Bone marrow smear:
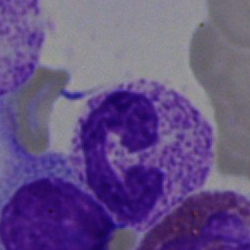

Segmented neutrophil.